250×250; bone marrow smear:
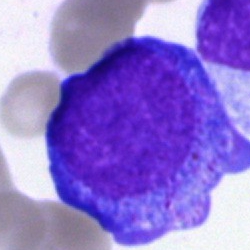Progranulocyte.